Bone marrow aspirate smear. May-Grünwald-Giemsa/Pappenheim stain — 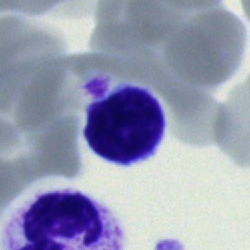 Cell at the center identified as a lymphocyte.